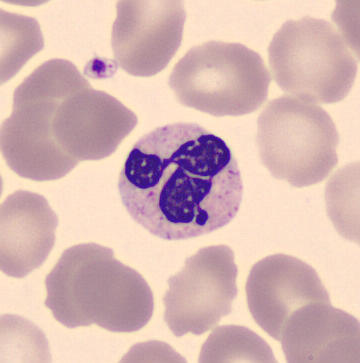Q: What is this?
A: This is a neutrophil (segmented).

Acquisition: MGG-stained; peripheral blood smear.